Single-cell crop · MGG-stained · bone marrow smear
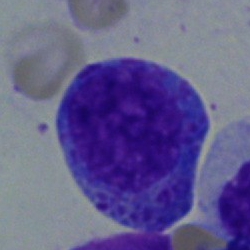Q: What is shown here?
A: A progranulocyte.